Bone marrow aspirate smear: 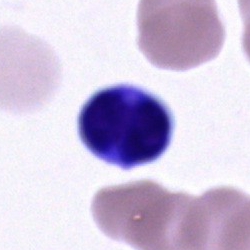
A lymphocyte.